Cropped around one cell; 250 by 250 pixels; bone marrow aspirate smear.
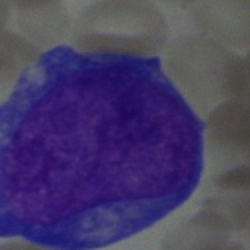Cell type: basophilic granulocyte.